Bone marrow smear — 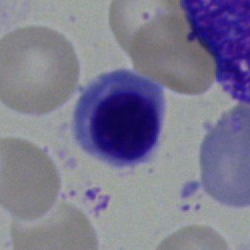

Classification = normoblast.